Bone marrow smear; 40× oil immersion; field centered on one cell.
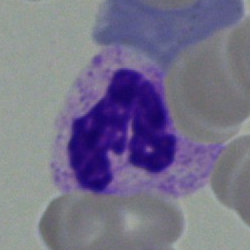Q: What is the morphological classification of this cell?
A: It is a segmented neutrophil.